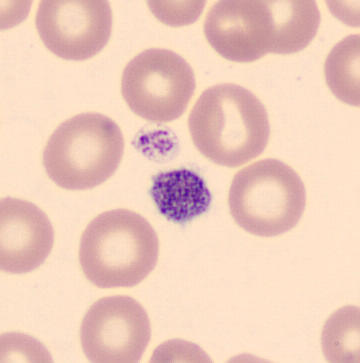 Morphology consistent with a platelet.

Image: Peripheral blood film.